Bone marrow aspirate smear: 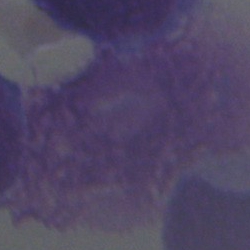 Classification: artifact.